250×250; bone marrow smear:
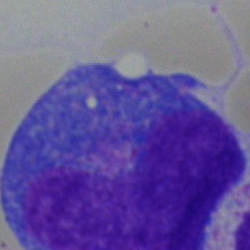

A progranulocyte.